Bone marrow smear; May-Grünwald-Giemsa stain:
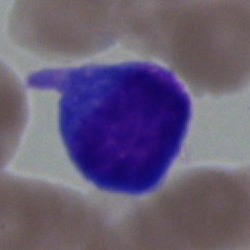
Morphology → blast.